Bone marrow aspirate smear; 250×250 — 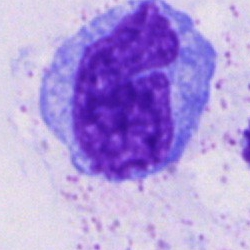 Q: What is shown here?
A: Monocyte.